Bone marrow smear
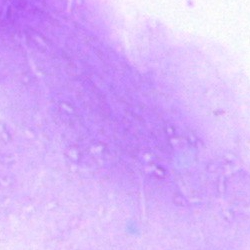

Morphology consistent with an artifact.